Bone marrow aspirate smear — 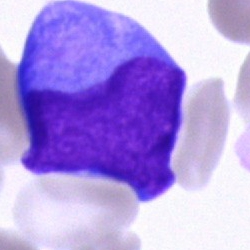 Cell: blast.